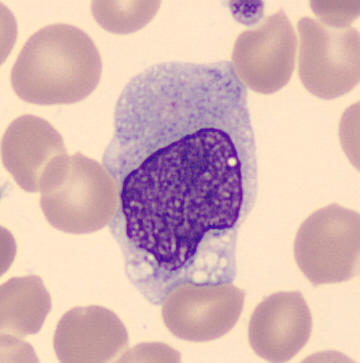
Peripheral blood film, cell at the center — monocyte.